Bone marrow aspirate smear: 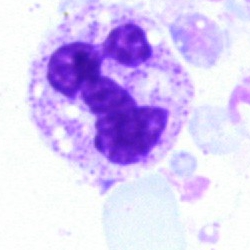

Showing a polymorphonuclear neutrophil.